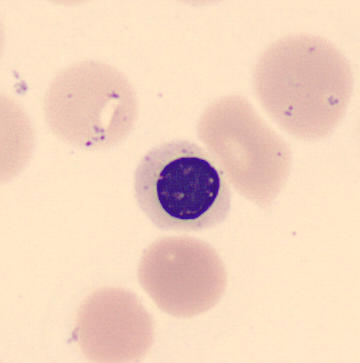Morphology consistent with a nucleated red blood cell.